250×250; field centered on one cell; bone marrow aspirate smear
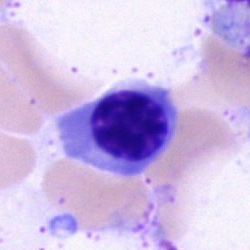An erythroblast.